Cell of interest centered in the field · bone marrow smear — 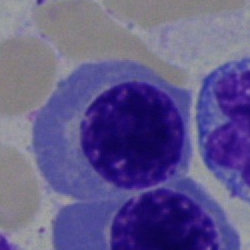A nucleated red cell.